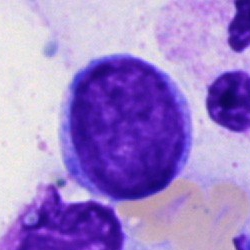
Classification — blast cell.